Bone marrow aspirate smear — 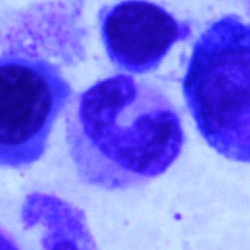Cell type = polymorphonuclear neutrophil.